Peripheral blood film.
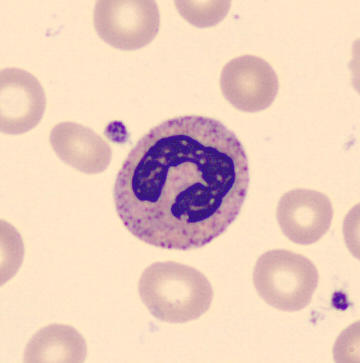 Impression — neutrophil (band).